Pappenheim-stained. Brightfield, 40× oil-immersion objective. Bone marrow aspirate smear:
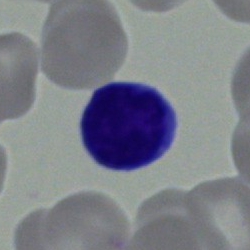Q: What cell is this?
A: It is a lymphocyte.